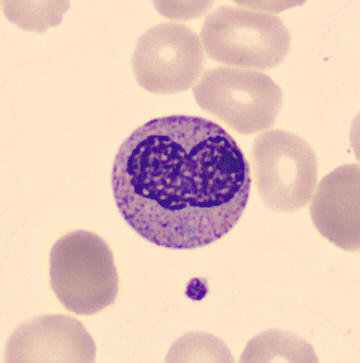
Cell at the center identified as a metamyelocyte.
Acquisition: Peripheral blood smear.